Bone marrow smear:
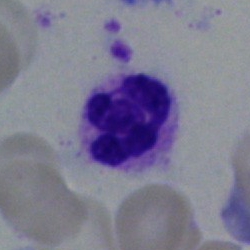 Classification = segmented neutrophil.